Peripheral blood smear — 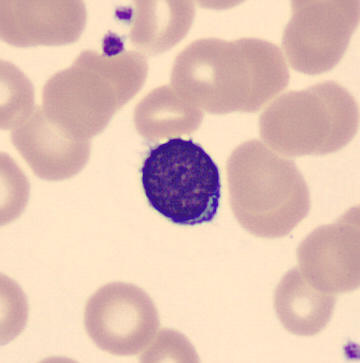
This is a lymphocyte.